Peripheral blood film: 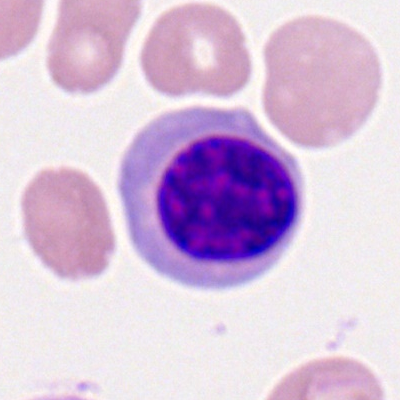 Impression — lymphocyte.